Bone marrow aspirate smear
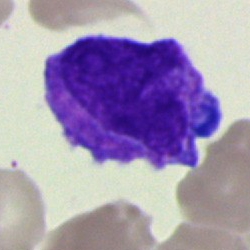 Morphology consistent with a blast cell.